Peripheral blood film; CellaVision DM96; May Grünwald-Giemsa stain: 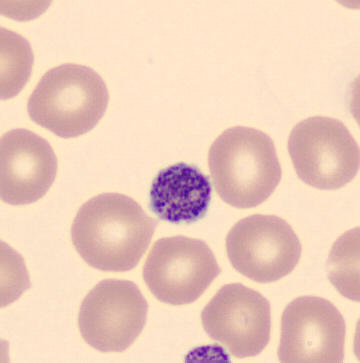Impression — platelet (thrombocyte).